Cell of interest centered in the field. Bone marrow aspirate smear.
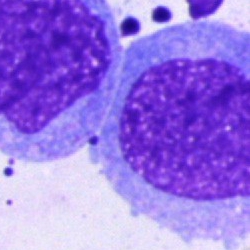Morphological class = blast cell.